Bone marrow aspirate smear. 250×250. 40× oil immersion — 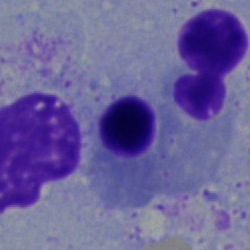 The cell is normoblast.